Bone marrow aspirate smear; field centered on one cell; brightfield, 40× oil-immersion objective
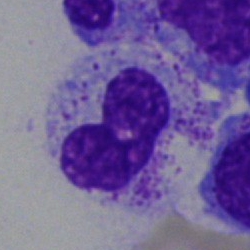The morphological class is stab cell.